Bone marrow smear. MGG-stained: 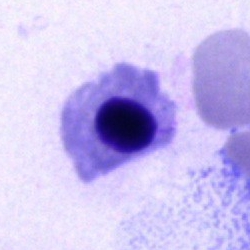
Q: What is shown here?
A: It is an erythroblast.